Bone marrow aspirate smear — 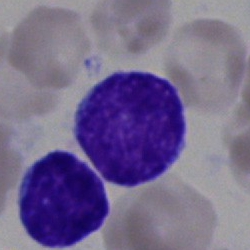 {"cell_type": "lymphocyte", "lineage": "lymphoid"}